Bone marrow aspirate smear · brightfield, 40× oil-immersion objective · 250 by 250 pixels: 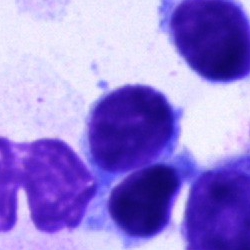Specimen: bone marrow smear.
Cell: lymphocyte.